Bone marrow smear; MGG-stained
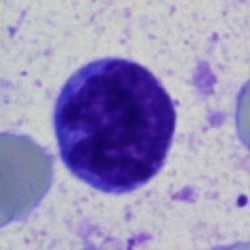 Morphological class — lymphocyte.